Bone marrow aspirate smear — 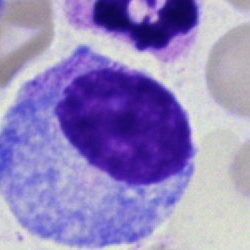 Showing a promyelocyte.